Bone marrow smear · May-Grünwald-Giemsa stain · 40× objective, oil immersion:
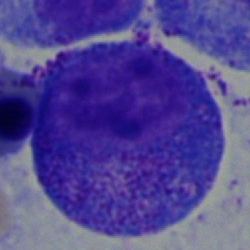

The cell shown is a promyelocyte.